Bone marrow smear — 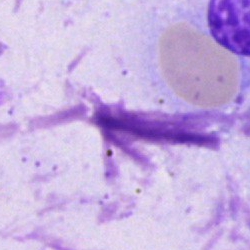

Showing an artifact.